Cell of interest centered in the field; bone marrow smear:
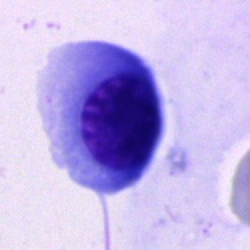
{"cell_type": "erythroblast", "lineage": "erythroid"}